Bone marrow aspirate smear: 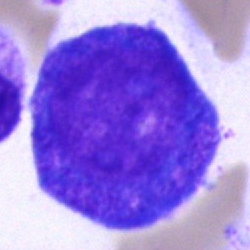Impression — promyelocyte.